Pappenheim-stained. Bone marrow aspirate smear:
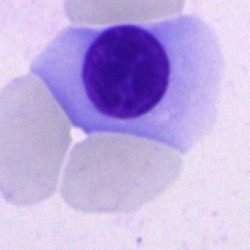A nucleated red cell.